Pappenheim-stained · bone marrow smear:
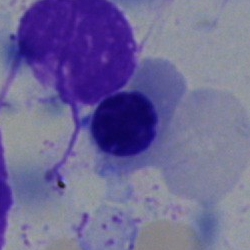 Morphological class — nucleated red cell.